Bone marrow aspirate smear — 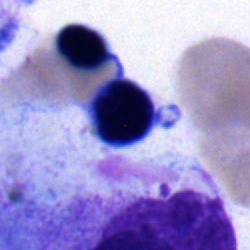
Q: Which cell type is shown here?
A: An erythroblast.